Cell of interest centered in the field · brightfield microscopy, 40× oil immersion · bone marrow smear:
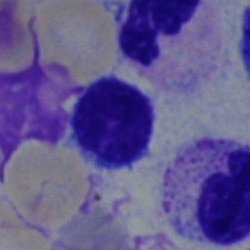Lymphocyte.